Bone marrow smear. 40× objective, oil immersion.
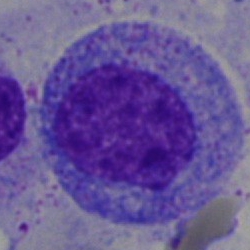
Q: Identify the cell.
A: It is a promyelocyte.